Bone marrow aspirate smear — 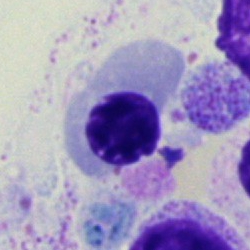This is an erythroblast.